Peripheral blood smear:
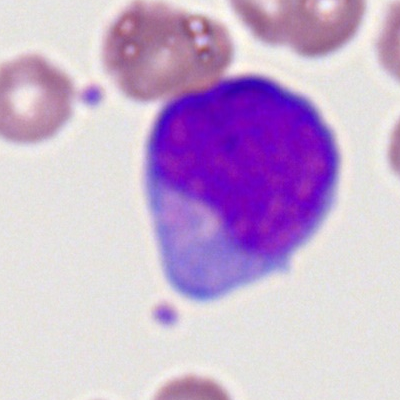
The cell shown is a myeloblast.